Bone marrow smear. Cropped around one cell: 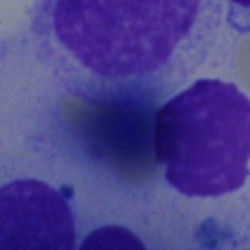
Classification = artifact.